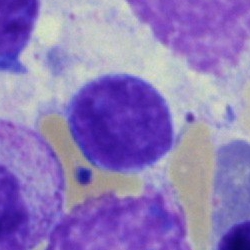 Impression — lymphocyte.